Bone marrow aspirate smear — 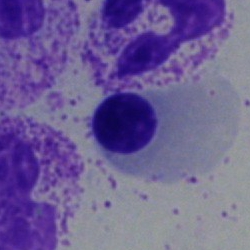 The cell is erythroblast.